Bone marrow aspirate smear — 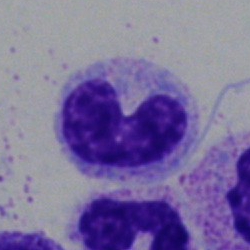
{"cell_type": "band-form neutrophil"}